Peripheral blood smear — 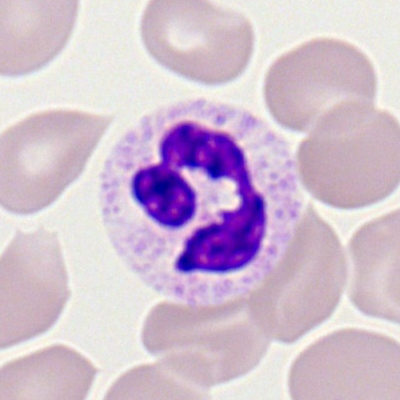
Cell at the center identified as a neutrophil (segmented).